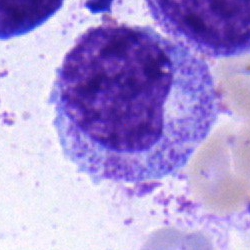
A myelocyte on a bone marrow smear.